Bone marrow smear · field centered on one cell · 40× objective, oil immersion.
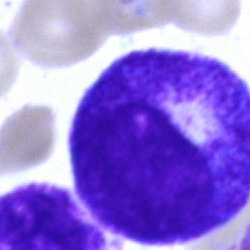

Q: What is shown here?
A: Progranulocyte.